Bone marrow smear:
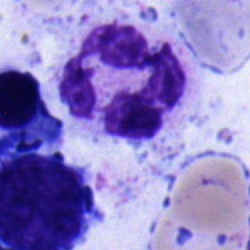

Classification = neutrophil (segmented).